Cropped around one cell · bone marrow smear
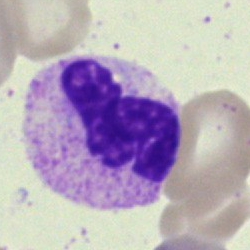

A polymorphonuclear neutrophil.